Bone marrow smear. Pappenheim-stained:
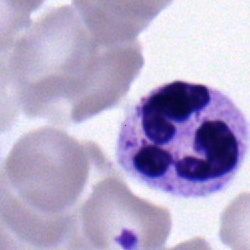 Morphological class — polymorphonuclear neutrophil.